Bone marrow smear.
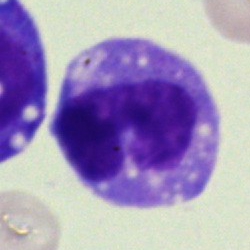
Morphological class — monocyte.